Bone marrow smear: 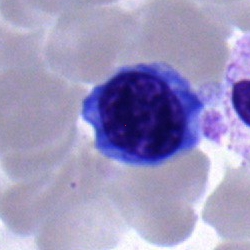Q: Which cell type is shown here?
A: Nucleated red cell.